Cropped around one cell. 40× oil immersion. Bone marrow smear.
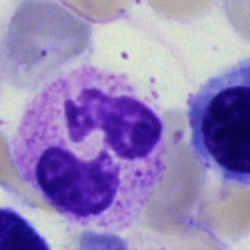Cell: polymorphonuclear neutrophil.